Bone marrow aspirate smear:
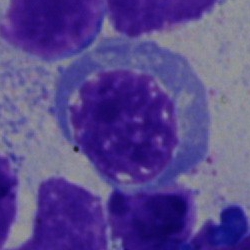

A nucleated red cell.